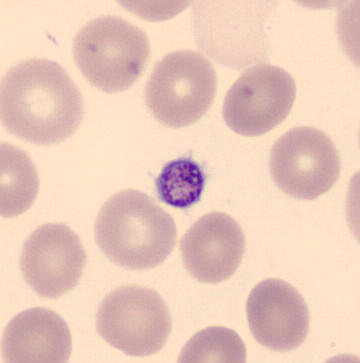Preparation: Peripheral blood smear; 360×363.
Morphology — thrombocyte.